Bone marrow aspirate smear: 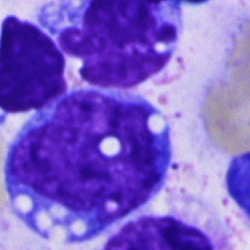
Impression → monocyte.